Bone marrow aspirate smear. 40× objective, oil immersion
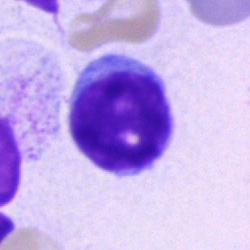

The cell is lymphocyte.